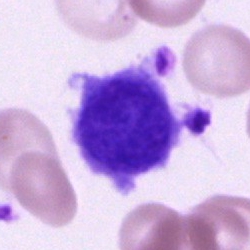The morphological class is artefact.